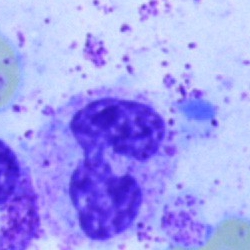

Classification: polymorphonuclear neutrophil.